Bone marrow smear
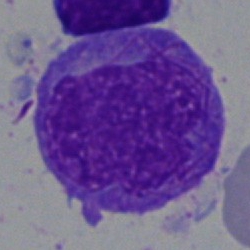 Cell type = progranulocyte.